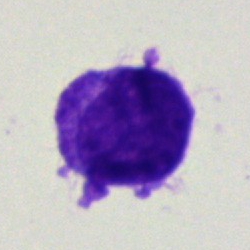 This is a blast.